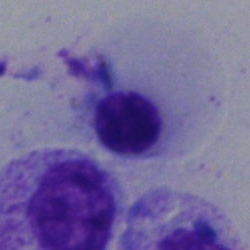 A nucleated red cell.